Bone marrow aspirate smear; MGG-stained.
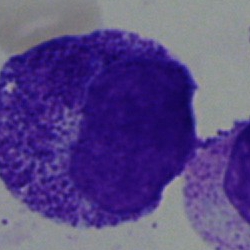
The morphological class is progranulocyte.